Bone marrow smear. MGG-stained: 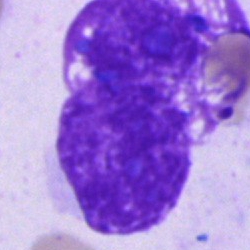

Cell at the center identified as an artifact.